Pappenheim-stained. Bone marrow smear:
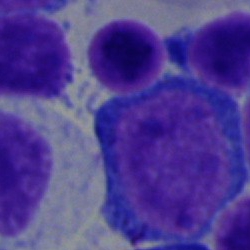 Impression → pronormoblast.